Bone marrow smear — 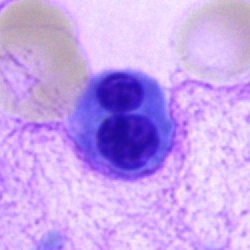
Specimen: bone marrow aspirate smear.
Cell type: erythroblast.